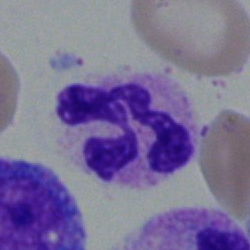
Q: What is shown here?
A: This is a polymorphonuclear neutrophil.